250×250; bone marrow smear:
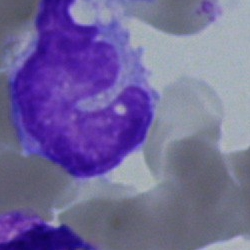 Morphology consistent with a monocyte.